Cell of interest centered in the field. Peripheral blood smear: 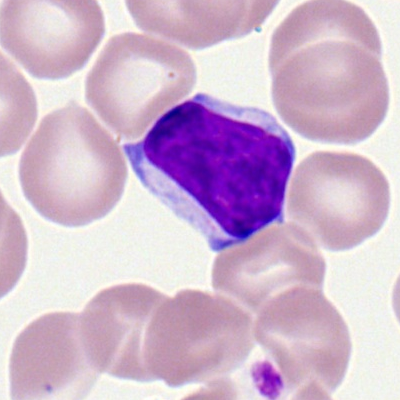Cell type: typical lymphocyte.